Bone marrow smear · single-cell crop — 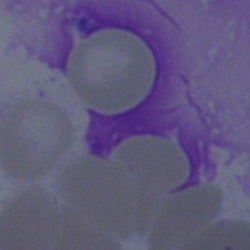
Morphological class = artifact.